Bone marrow aspirate smear · cropped around one cell
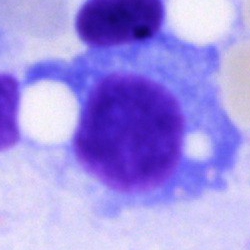
Impression → plasma cell.